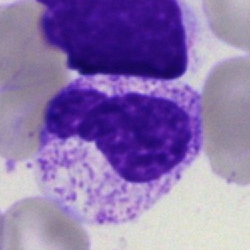
Q: What type of cell is this?
A: It is a stab cell.